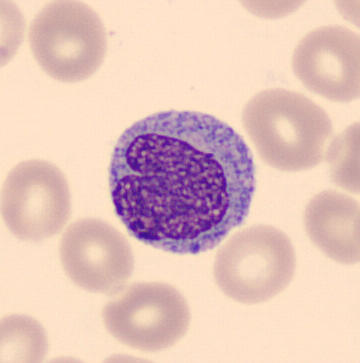
Image: Peripheral blood film.

Identified as a monocyte.